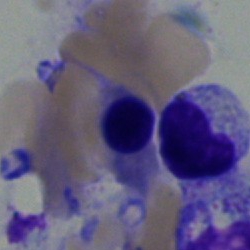Q: What is the morphological classification of this cell?
A: Nucleated red cell.